Bone marrow aspirate smear · 250×250:
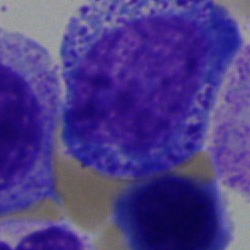
Morphological class — progranulocyte.